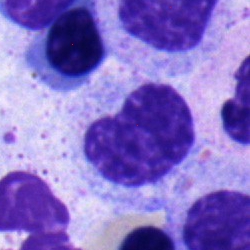Specimen: bone marrow smear.
Morphological class: metamyelocyte.